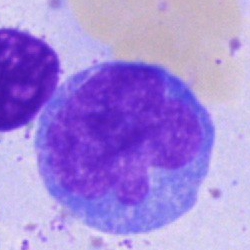 Q: Identify the cell.
A: It is a monocyte.